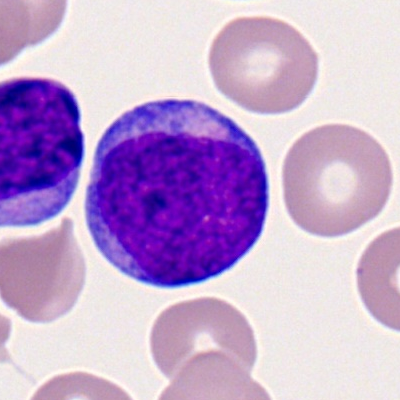 This is a myeloblast.